Bone marrow aspirate smear; brightfield microscopy, 40× oil immersion
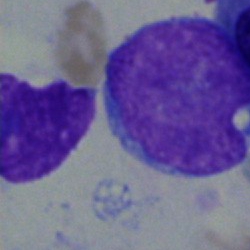Showing a blast.